100× oil immersion. Peripheral blood smear: 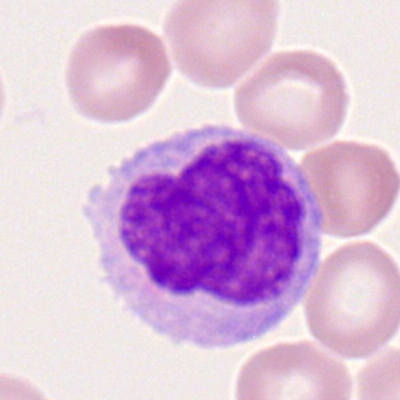 Cell: monocyte.